40× oil immersion · bone marrow aspirate smear:
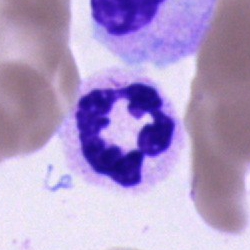
Morphology consistent with a neutrophil (segmented).